Brightfield, 40× oil-immersion objective; 250×250 px; bone marrow aspirate smear.
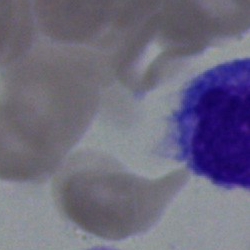 Specimen: bone marrow aspirate smear.
Classification: monocyte.
Lineage: myeloid.